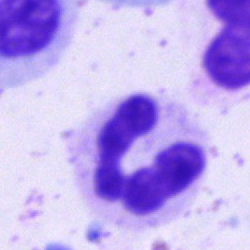 Cell — polymorphonuclear neutrophil.